Bone marrow smear.
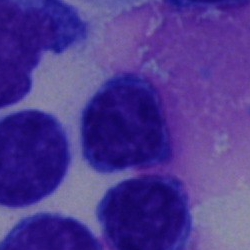Specimen: bone marrow smear.
Classification: lymphocyte.
Lineage: lymphoid.